Bone marrow smear
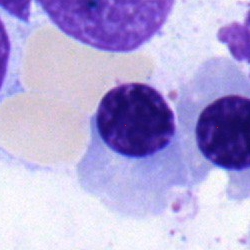
Impression → normoblast.